250×250 px. Cell of interest centered in the field. Bone marrow aspirate smear: 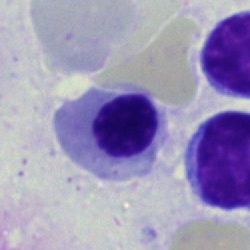
Cell: nucleated red blood cell.